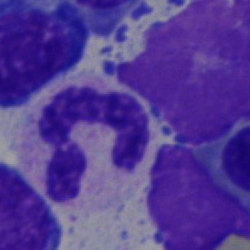

Cell — segmented neutrophil.